Bone marrow smear:
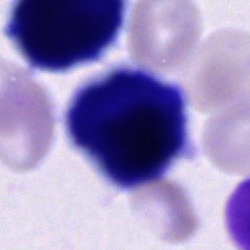

Q: What is shown here?
A: Unidentifiable cell.